Bone marrow aspirate smear
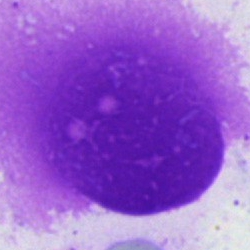{"cell_type": "artifact"}